40× oil immersion · MGG-stained · bone marrow smear — 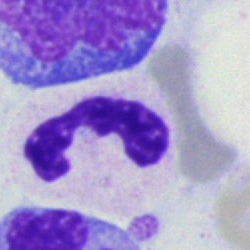

Specimen: bone marrow smear.
Cell: polymorphonuclear neutrophil.